Field centered on one cell · bone marrow aspirate smear
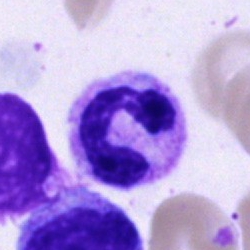 Specimen: bone marrow aspirate smear.
Cell: band neutrophil.
Lineage: myeloid.